Bone marrow smear:
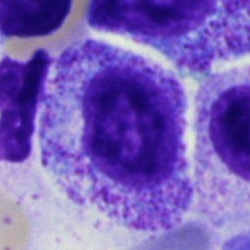Q: What type of cell is this?
A: It is a myelocyte.